Bone marrow aspirate smear.
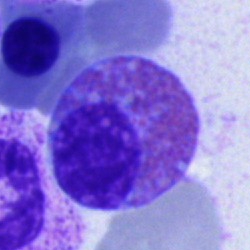

The cell is eosinophil.